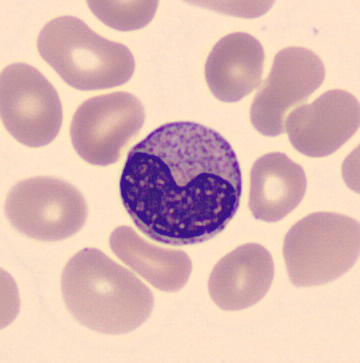 Acquisition: Peripheral blood film. The cell type is metamyelocyte.